Bone marrow smear; 40× objective, oil immersion
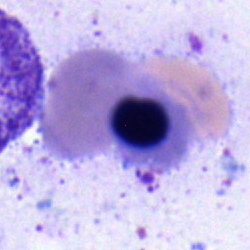

Classification = normoblast.